Bone marrow aspirate smear · brightfield microscopy, 40× oil immersion · single-cell crop — 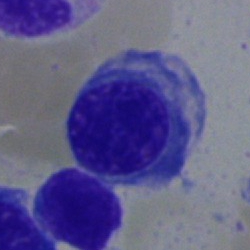
{"cell_type": "nucleated red cell", "lineage": "erythroid"}